Peripheral blood film — 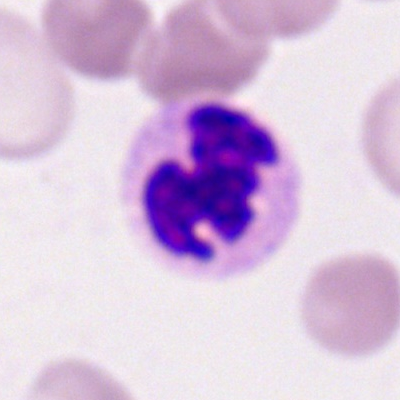 The classification is neutrophil (segmented).